Bone marrow aspirate smear; May-Grünwald-Giemsa stain — 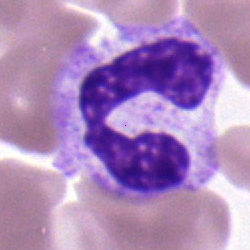{"cell_type": "neutrophil (segmented)"}